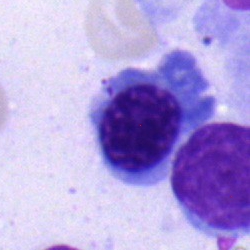

An erythroblast.